Bone marrow smear: 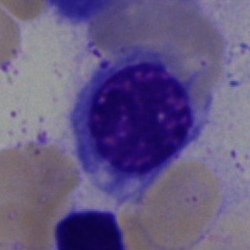
Morphology consistent with an erythroblast.